Bone marrow aspirate smear
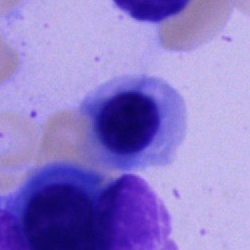 Cell: erythroblast.